Peripheral blood film. Brightfield, 100× oil-immersion objective. Romanowsky-stained.
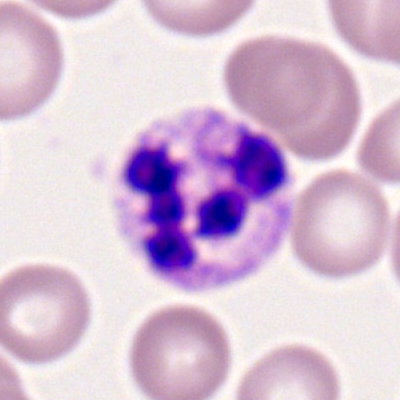
{"cell_type": "segmented neutrophil", "lineage": "myeloid"}